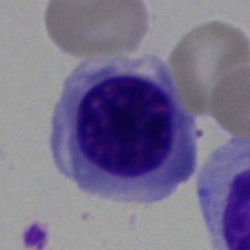
Cell: nucleated red blood cell.